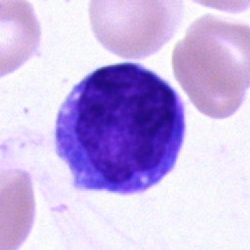

The cell is monocyte.